Pappenheim-stained. Bone marrow aspirate smear. 250 by 250 pixels: 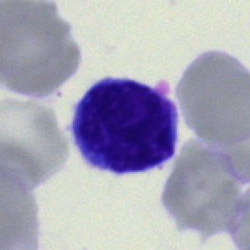 Specimen: bone marrow aspirate smear.
Cell type: lymphocyte.